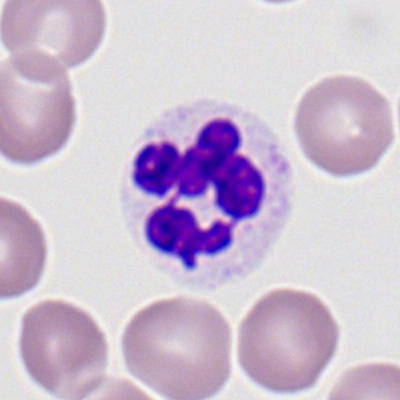
{"cell_type": "neutrophil (segmented)", "lineage": "myeloid"}